250×250 px · bone marrow smear — 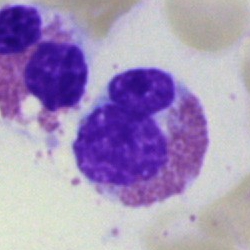The cell shown is an eosinophil.